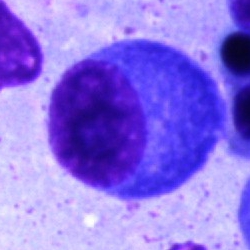
Q: What cell is this?
A: This is a plasma cell.